Brightfield microscopy, 40× oil immersion; bone marrow smear; cropped around one cell:
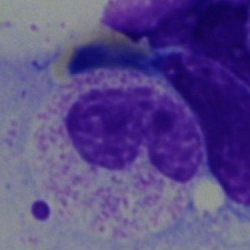

Showing a stab cell.